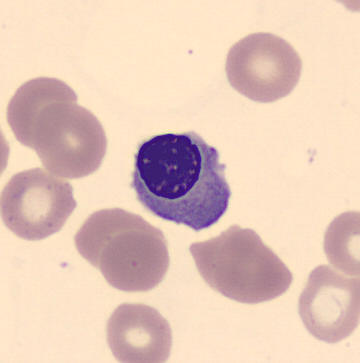
Morphological class — erythroblast.